Bone marrow aspirate smear — 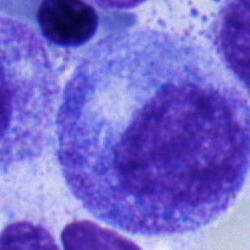Specimen: bone marrow aspirate smear.
Classification: progranulocyte.
Lineage: myeloid.